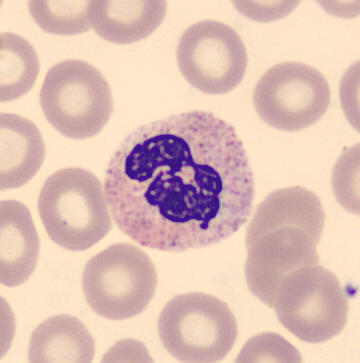 Acquisition: Automated cell imaging (CellaVision DM96) · peripheral blood film.

Morphological class — neutrophil (segmented).